Bone marrow smear:
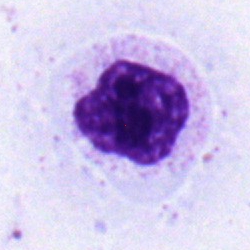
Morphology — myelocyte.